Bone marrow smear · 250 by 250 pixels: 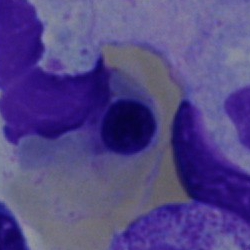{"cell_type": "erythroblast", "lineage": "erythroid"}